Bone marrow aspirate smear; brightfield microscopy, 40× oil immersion: 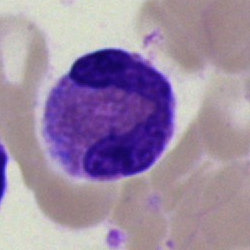The cell shown is an eosinophil.